Brightfield, 40× oil-immersion objective · bone marrow smear
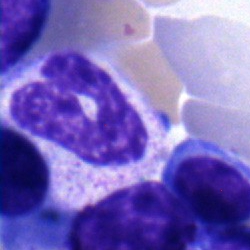Morphology → band neutrophil.